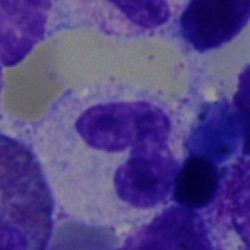A segmented neutrophil.